Cell of interest centered in the field. Bone marrow aspirate smear
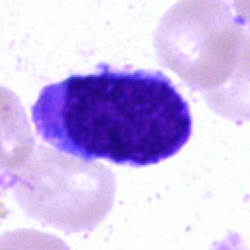
Showing a blast.